Bone marrow aspirate smear; single-cell crop — 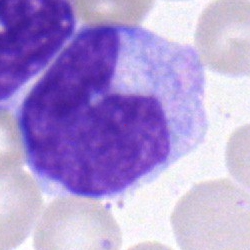 Cell at the center identified as a monocyte.